Bone marrow aspirate smear:
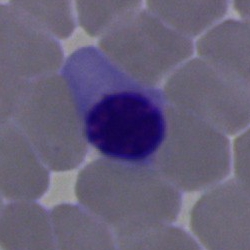

Morphology → nucleated red cell.